Brightfield microscopy, 40× oil immersion. Bone marrow aspirate smear. May-Grünwald-Giemsa stain:
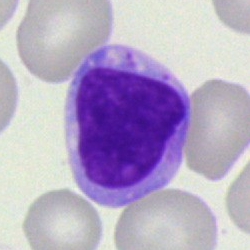 Cell at the center identified as a lymphocyte.